Bone marrow aspirate smear: 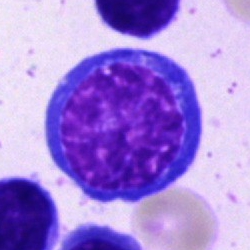Cell type = erythroblast.